Bone marrow aspirate smear; 40× oil immersion; Pappenheim-stained
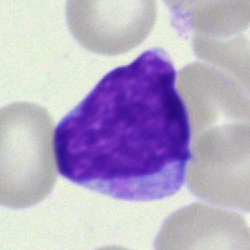 Blast.